Bone marrow aspirate smear:
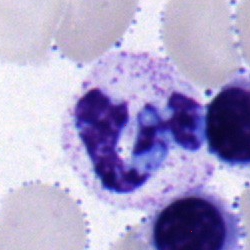
Cell at the center identified as a myelocyte.